Pappenheim-stained. Bone marrow smear: 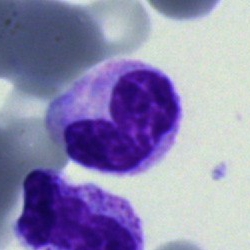The cell type is unidentifiable cell.